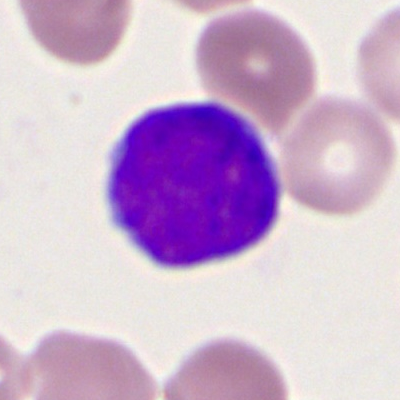Morphology → myeloblast.